Bone marrow aspirate smear; May-Grünwald-Giemsa/Pappenheim stain; cell of interest centered in the field
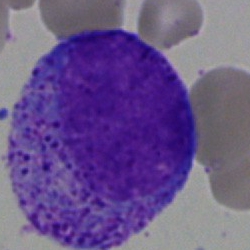

Morphology — promyelocyte.